Peripheral blood film
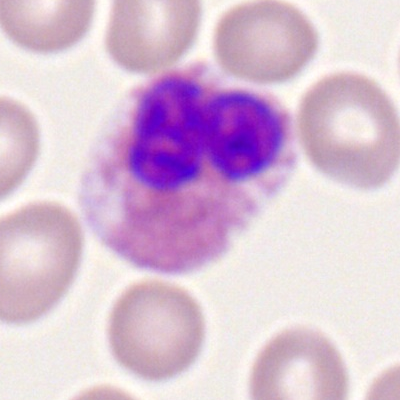 Q: What cell is this?
A: It is an eosinophilic granulocyte.